May-Grünwald-Giemsa/Pappenheim stain · bone marrow smear — 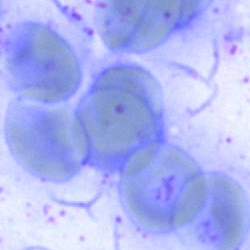 Q: What is shown here?
A: Artefact.